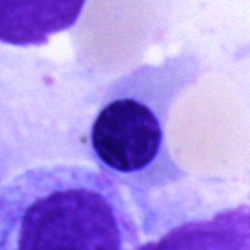An erythroblast.